Bone marrow smear — 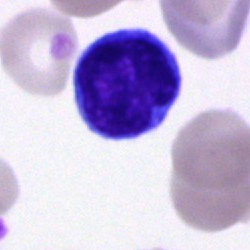
Cell = lymphocyte.